Bone marrow smear; brightfield, 40× oil-immersion objective; cropped around one cell — 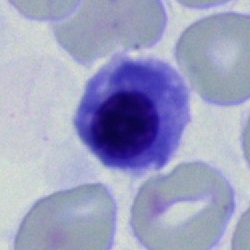

Morphology consistent with an erythroblast.